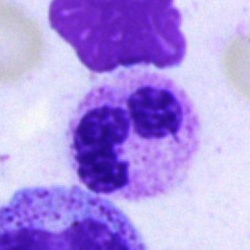

Specimen: bone marrow aspirate smear.
Cell type: segmented neutrophil.